Bone marrow aspirate smear.
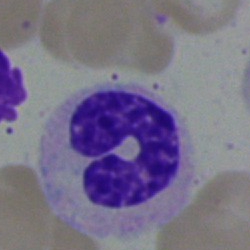
Showing a stab cell.